Bone marrow aspirate smear: 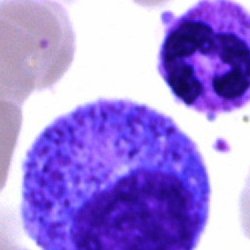Q: What cell is this?
A: Progranulocyte.